Bone marrow aspirate smear
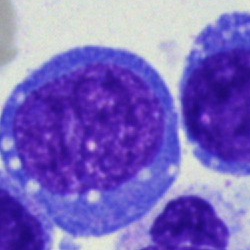 Q: What is the morphological classification of this cell?
A: This is a blast.